Bone marrow aspirate smear.
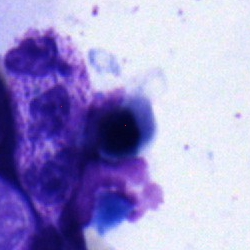 Q: What cell is this?
A: A normoblast.